Brightfield, 40× oil-immersion objective; 250×250 px; bone marrow smear — 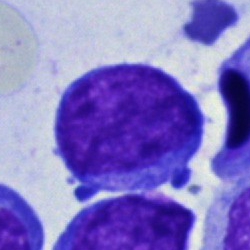 This is a blast cell.